Bone marrow smear. Image size 250×250. 40× oil immersion.
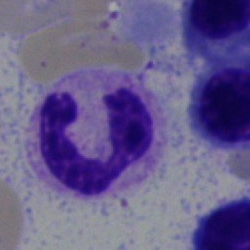
Morphology consistent with a segmented neutrophil.